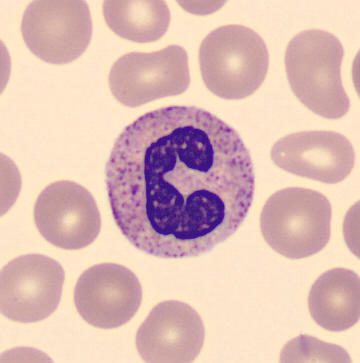 Acquisition: Peripheral blood smear.

Classification: neutrophil (band).